Bone marrow smear:
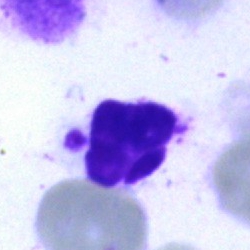

Cell at the center identified as an artifact.